Peripheral blood smear
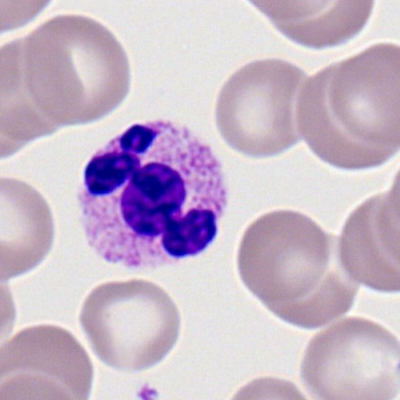 The cell shown is a polymorphonuclear neutrophil.